Bone marrow smear; 40× oil immersion.
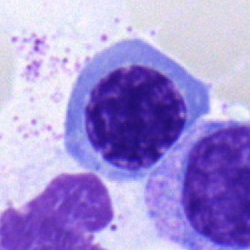
Cell at the center identified as a normoblast.